MGG-stained. Bone marrow aspirate smear. 250×250 — 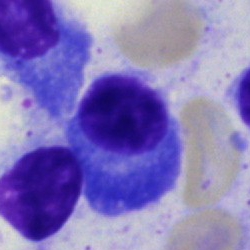
Cell type: plasmacyte.